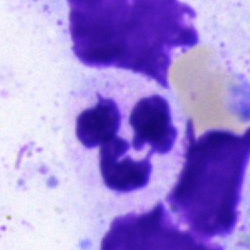This is a segmented neutrophil.